Bone marrow smear. 250×250: 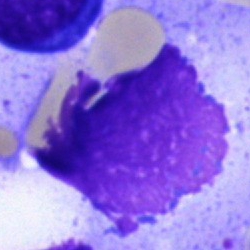The morphological class is artefact.